Peripheral blood film. 400×400 px.
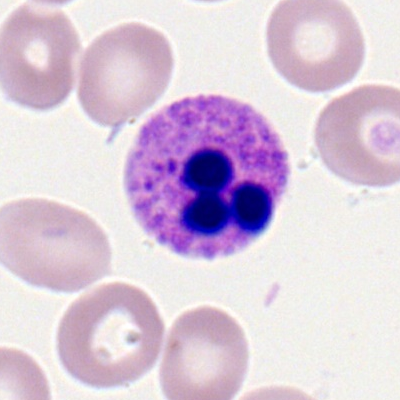
Showing a segmented neutrophil.